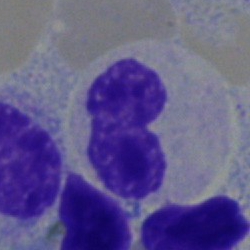
Specimen: bone marrow aspirate smear.
Cell type: band neutrophil.
Lineage: myeloid.